Single-cell crop · bone marrow aspirate smear · 40× oil immersion:
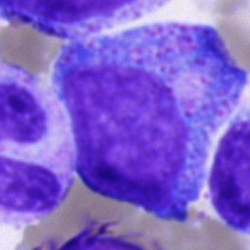
This is a progranulocyte.